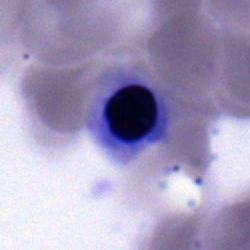 Q: What cell is this?
A: This is a nucleated red blood cell.